250×250 px · bone marrow smear: 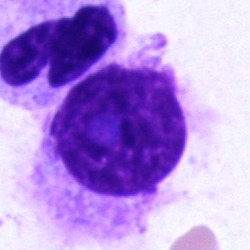
Specimen: bone marrow smear.
Morphological class: artefact.